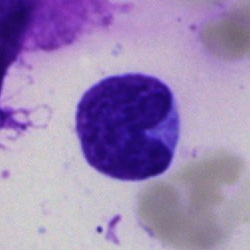A lymphocyte on a bone marrow smear.